Romanowsky-stained. Peripheral blood smear.
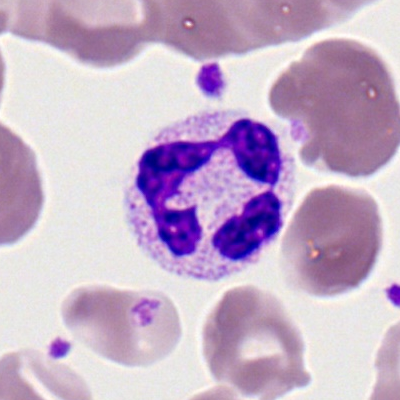 Morphology — neutrophil (segmented).